Bone marrow smear
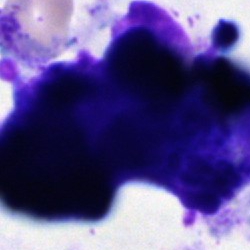 Cell type: artifact.